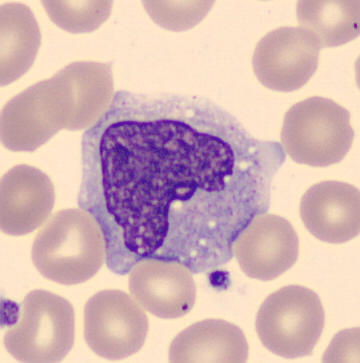Morphology — monocyte. Peripheral blood film.